250×250 px. Bone marrow aspirate smear: 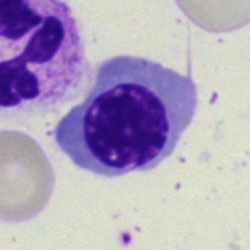This is a nucleated red cell.